Bone marrow aspirate smear. Image size 250×250. May-Grünwald-Giemsa stain:
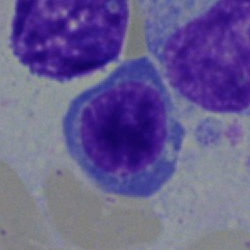

Q: What is the morphological classification of this cell?
A: Normoblast.